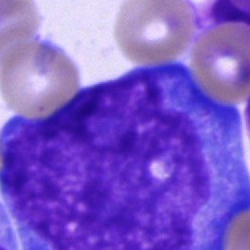

Impression → blast.